Bone marrow smear — 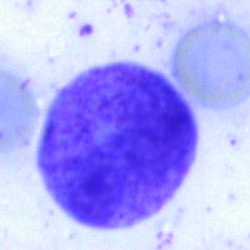
Impression — promyelocyte.